Bone marrow aspirate smear · Pappenheim-stained — 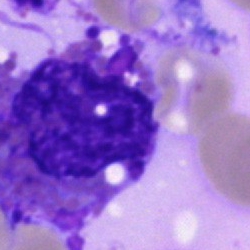Impression — eosinophil.